Bone marrow smear — 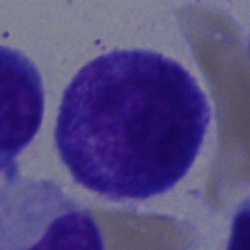

Q: What cell is this?
A: It is a progranulocyte.